Bone marrow aspirate smear — 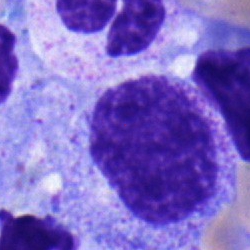

Cell type — myelocyte.